Brightfield microscopy, 40× oil immersion · bone marrow aspirate smear.
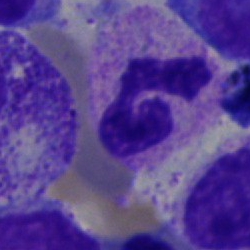
Impression — polymorphonuclear neutrophil.